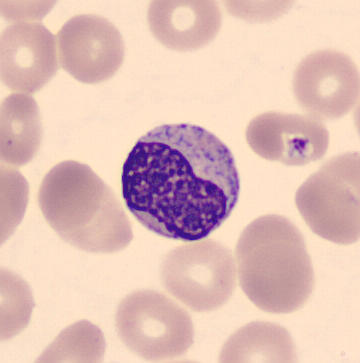Peripheral blood smear. CellaVision DM96 digital cell image. MGG-stained. The cell type is metamyelocyte.